Bone marrow smear: 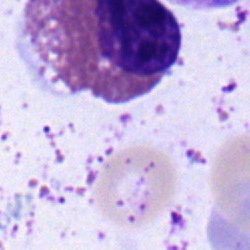

Impression — eosinophil.